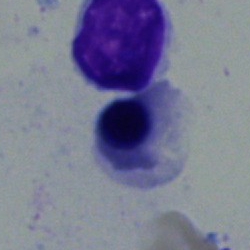 The cell type is normoblast.